May-Grünwald-Giemsa/Pappenheim stain; bone marrow smear; brightfield, 40× oil-immersion objective — 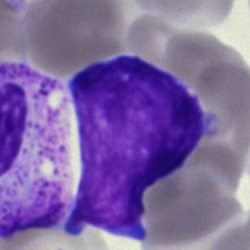
{"cell_type": "blast"}